Bone marrow smear; field centered on one cell
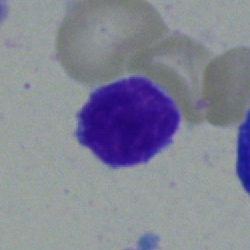 Q: What is the morphological classification of this cell?
A: It is a blast cell.